Bone marrow aspirate smear · cropped around one cell: 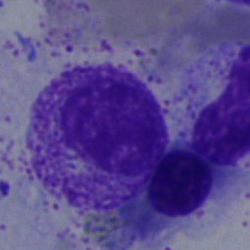

Q: What is the morphological classification of this cell?
A: It is a myelocyte.